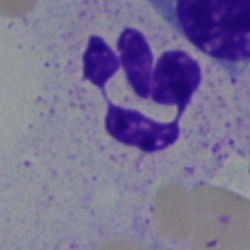

Q: What cell is this?
A: This is a polymorphonuclear neutrophil.